Brightfield, 40× oil-immersion objective · May-Grünwald-Giemsa stain · bone marrow smear.
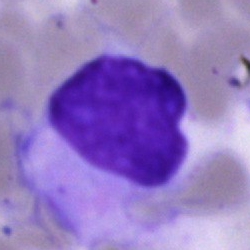
Q: What is shown here?
A: This is an artefact.